Bone marrow aspirate smear — 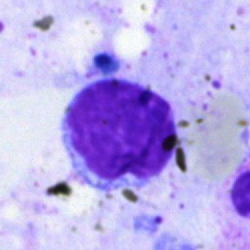

The morphological class is lymphocyte.